Bone marrow smear; May-Grünwald-Giemsa/Pappenheim stain: 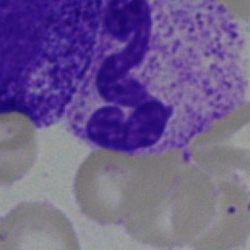

Q: Identify the cell.
A: Polymorphonuclear neutrophil.